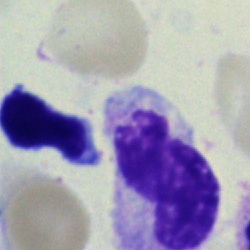
Specimen: bone marrow smear.
Classification: segmented neutrophil.